Bone marrow smear. Pappenheim-stained: 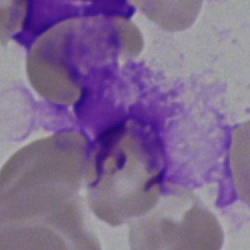
This is an artefact.